Bone marrow aspirate smear:
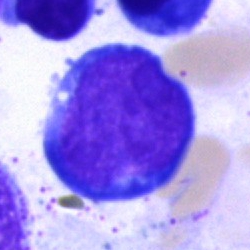Q: What is shown here?
A: This is a pronormoblast.